Peripheral blood smear; cropped around one cell; Romanowsky-stained:
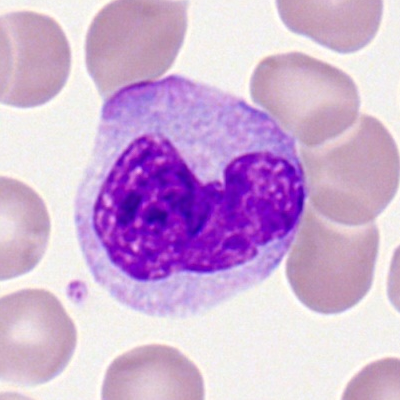 This is a monocyte.